Bone marrow aspirate smear
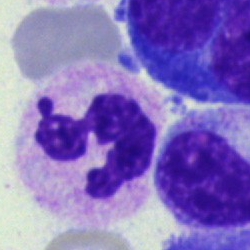The cell is neutrophil (segmented).